Bone marrow smear — 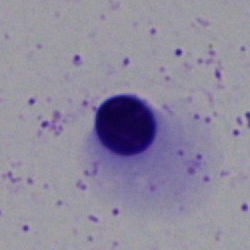 Cell type = nucleated red blood cell.